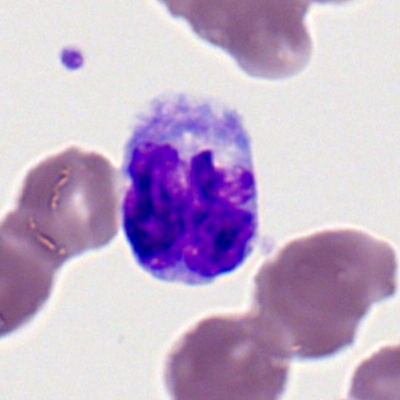

Q: Which cell type is shown here?
A: Monocyte.